Bone marrow smear
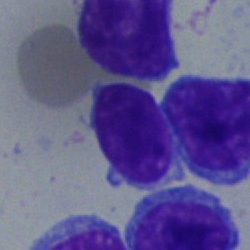 Q: Which cell type is shown here?
A: A lymphocyte.